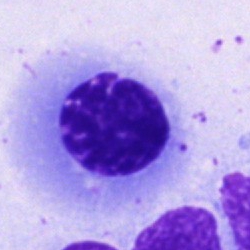
Specimen: bone marrow smear.
Cell type: normoblast.
Lineage: erythroid.